Brightfield, 100× oil-immersion objective. Single-cell crop. Peripheral blood film
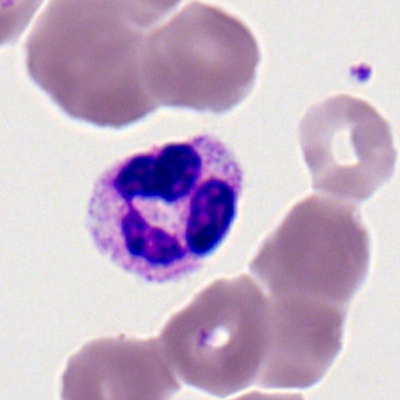Classification: segmented neutrophil.